40× objective, oil immersion. Bone marrow smear. Cell of interest centered in the field
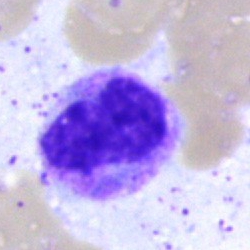Specimen: bone marrow aspirate smear.
Cell: metamyelocyte.
Lineage: myeloid.